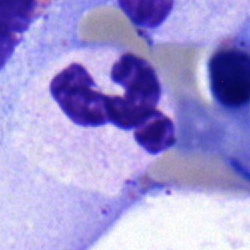
The cell type is polymorphonuclear neutrophil.